Bone marrow aspirate smear.
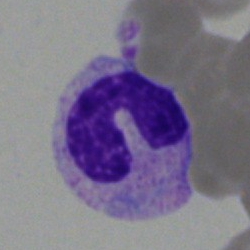Classification = segmented neutrophil.